250×250 px; brightfield microscopy, 40× oil immersion; bone marrow aspirate smear:
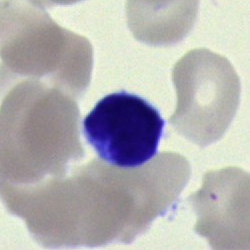

Specimen: bone marrow smear.
Cell type: lymphocyte.
Lineage: lymphoid.